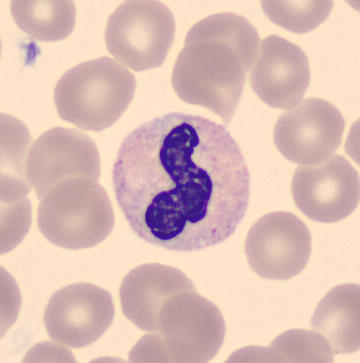
{"cell_type": "band neutrophil", "lineage": "myeloid"}
Image: Peripheral blood film. CellaVision DM96 digital cell image.